Bone marrow aspirate smear — 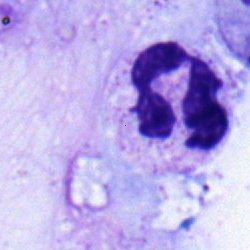

Impression — neutrophil (segmented).